Bone marrow smear. Field centered on one cell. May-Grünwald-Giemsa/Pappenheim stain:
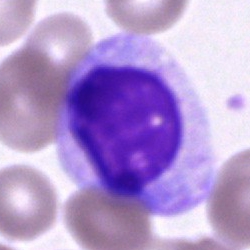 Q: What is shown here?
A: This is an unidentifiable cell.